Bone marrow aspirate smear
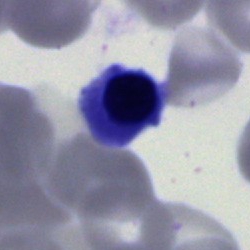
Q: What cell is this?
A: This is a normoblast.